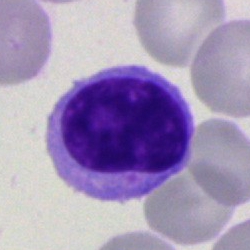Classification — lymphocyte.